100× oil immersion, 14.14 px/µm. Peripheral blood smear: 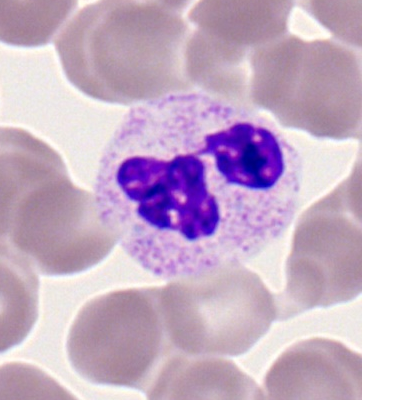 Cell: polymorphonuclear neutrophil.